Bone marrow smear.
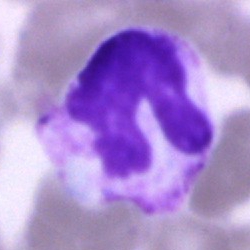

This is a band neutrophil.